Bone marrow aspirate smear; field centered on one cell — 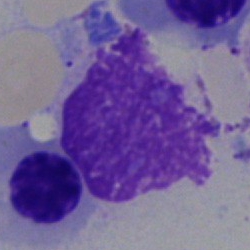 {"cell_type": "artefact"}